Bone marrow aspirate smear: 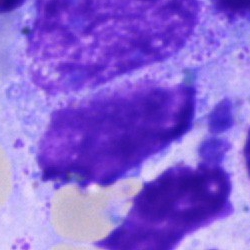

Artifact.